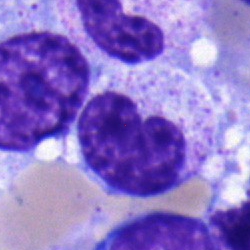
Morphology consistent with a neutrophil (band).